Bone marrow aspirate smear. 40× oil immersion. MGG-stained: 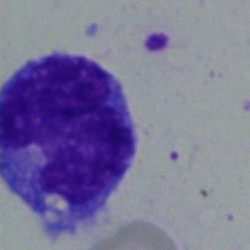
Morphological class = monocyte.